40× oil immersion. Bone marrow aspirate smear — 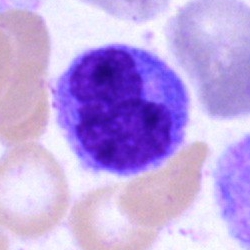

A monocyte.